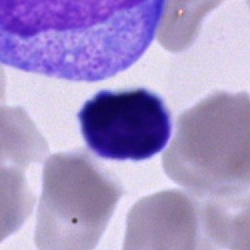 Single-cell crop from a bone marrow smear: unidentifiable cell.